Field centered on one cell · bone marrow aspirate smear:
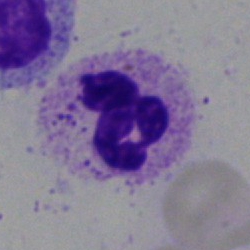

Morphology → segmented neutrophil.